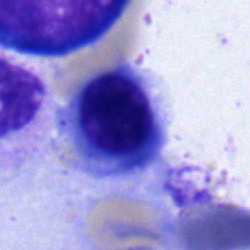 Classification — nucleated red cell.